Bone marrow smear: 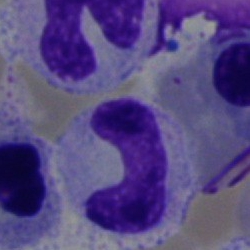

This is a band-form neutrophil.